Bone marrow aspirate smear; field centered on one cell:
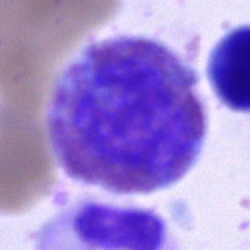
The cell shown is an eosinophilic granulocyte.